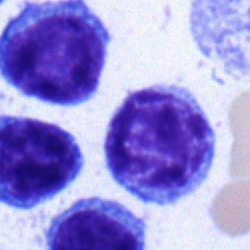 Q: What is the morphological classification of this cell?
A: This is a lymphocyte.